Bone marrow aspirate smear:
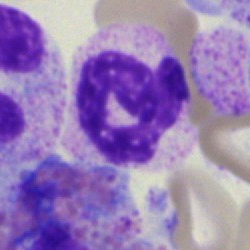Morphology consistent with a neutrophil (segmented).